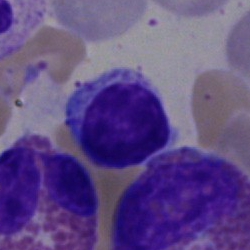
Morphological class: lymphocyte.